May-Grünwald-Giemsa stain · bone marrow aspirate smear
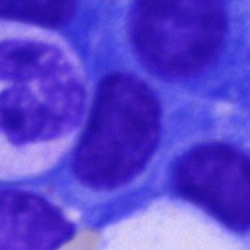

Morphological class — plasmacyte.